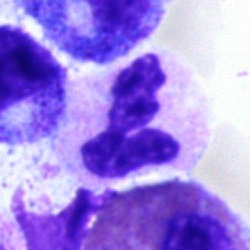

Morphology — polymorphonuclear neutrophil.